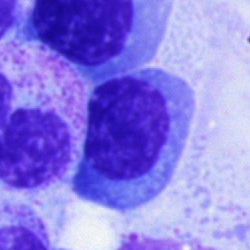
Q: Which cell type is shown here?
A: This is a nucleated red cell.